Bone marrow smear
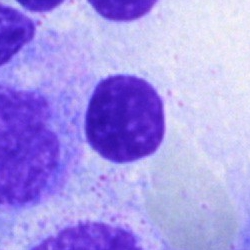 Q: What is shown here?
A: An artefact.